Bone marrow aspirate smear · cell of interest centered in the field: 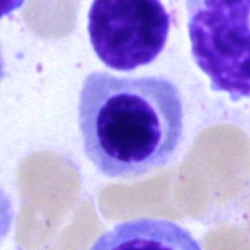Specimen: bone marrow aspirate smear.
Classification: nucleated red cell.